Cell of interest centered in the field. Bone marrow aspirate smear.
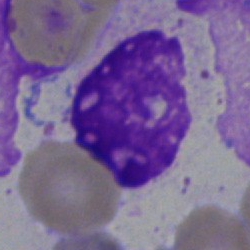

Specimen: bone marrow aspirate smear.
Cell: artifact.